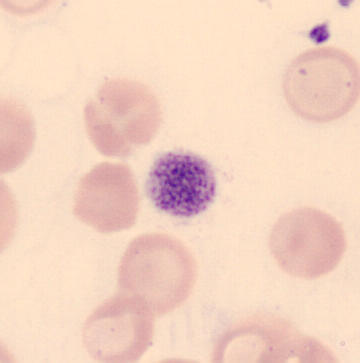
Impression → thrombocyte.